Bone marrow smear. Image size 250×250. Brightfield, 40× oil-immersion objective: 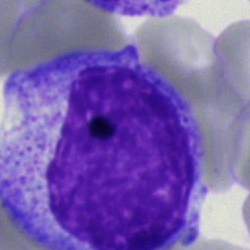

A progranulocyte.